Bone marrow smear
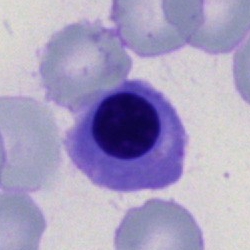

Specimen: bone marrow smear.
Morphological class: erythroblast.
Lineage: erythroid.